Bone marrow aspirate smear.
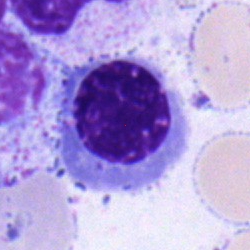

Q: Which cell type is shown here?
A: Normoblast.